Bone marrow aspirate smear: 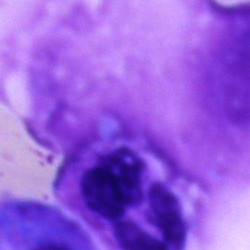 An artefact.